Bone marrow smear. May-Grünwald-Giemsa/Pappenheim stain
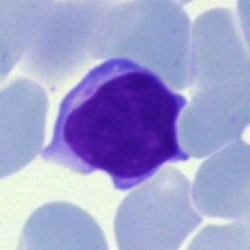 Morphology → lymphocyte.